Image size 250×250 · bone marrow smear:
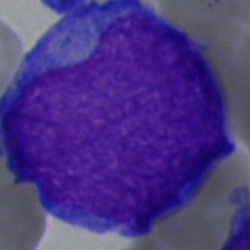 This is a blast.